Bone marrow smear
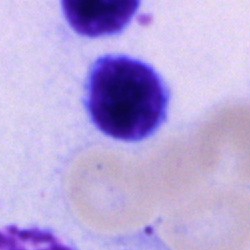
Lymphocyte.